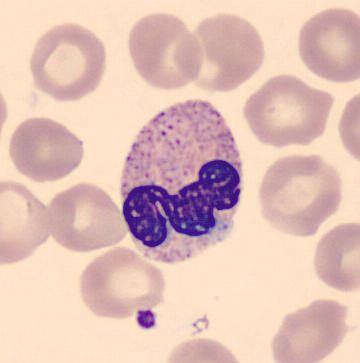

Morphological class: polymorphonuclear neutrophil. Peripheral blood smear.